250×250. Bone marrow aspirate smear — 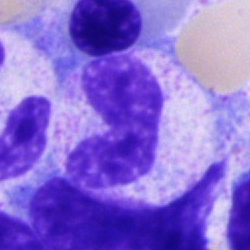
Cell type: metamyelocyte.